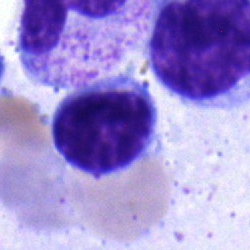 Q: What type of cell is this?
A: It is a lymphocyte.